Peripheral blood film · field centered on one cell:
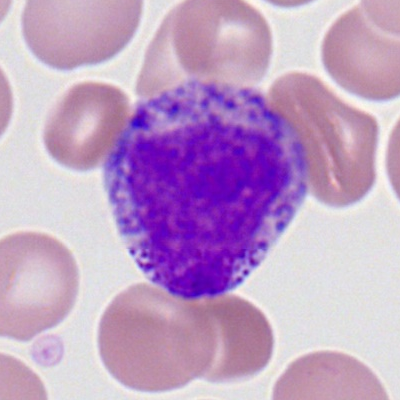 A myelocyte.